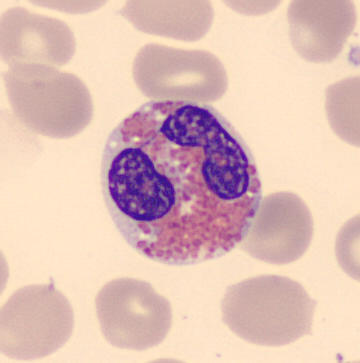

Q: What cell is this?
A: Eosinophil.